Bone marrow aspirate smear — 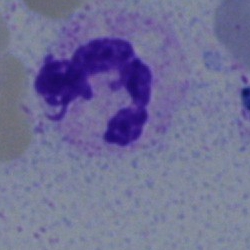

Q: What is shown here?
A: A neutrophil (segmented).